Bone marrow aspirate smear; May-Grünwald-Giemsa/Pappenheim stain — 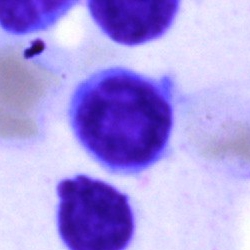
Classification: lymphocyte.